Peripheral blood smear · M8 digital microscope (Precipoint), 100× oil immersion · cropped around one cell
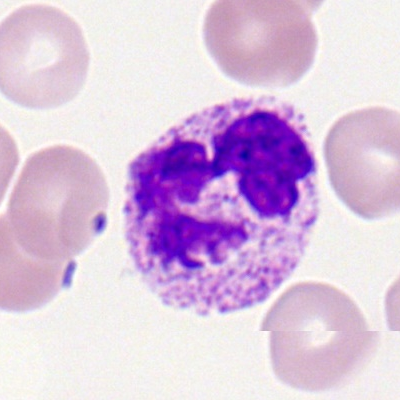
Impression → segmented neutrophil.